40× oil immersion · bone marrow aspirate smear: 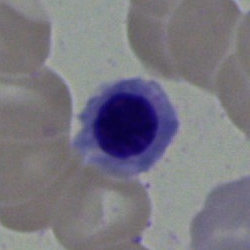 Showing a nucleated red cell.